Bone marrow aspirate smear:
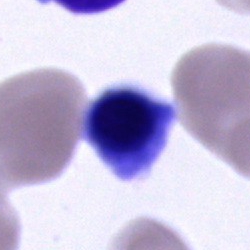
Lymphocyte.